250×250 px; 40× objective, oil immersion; bone marrow smear
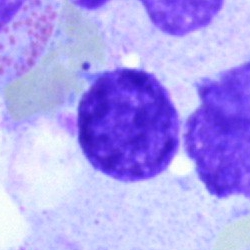 Classification = lymphocyte.